Bone marrow aspirate smear.
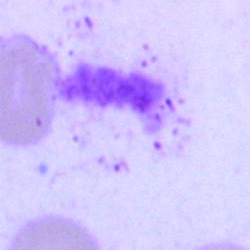Artefact.